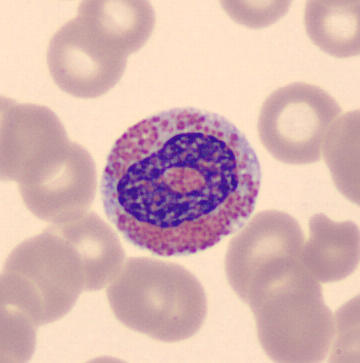
Identified as an eosinophil.